Bone marrow aspirate smear:
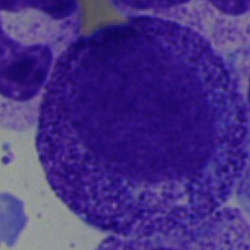
This is a progranulocyte.